250×250 px · bone marrow smear — 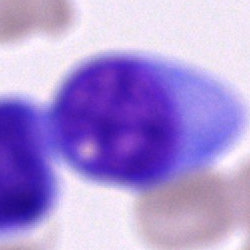

Q: Which cell type is shown here?
A: Blast cell.